40× oil immersion. Bone marrow aspirate smear. Pappenheim-stained
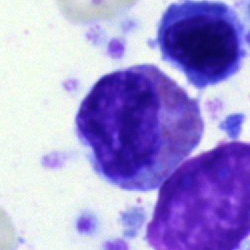
Morphological class = eosinophilic granulocyte.